Bone marrow smear. 250 by 250 pixels.
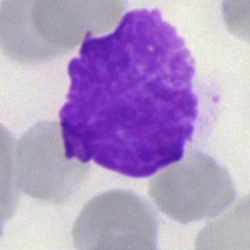

Morphology consistent with an artefact.